Peripheral blood smear: 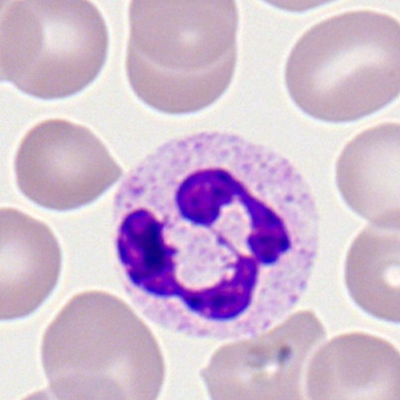
Cell at the center identified as a segmented neutrophil.